Bone marrow aspirate smear — 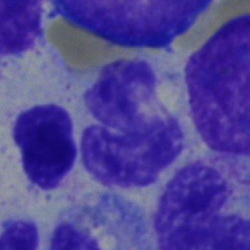

Cell at the center identified as a neutrophil (band).